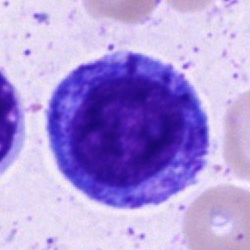
Bone marrow smear showing a progranulocyte.